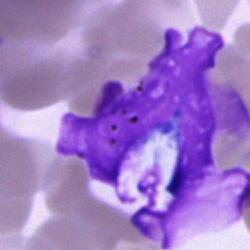This is an artifact.